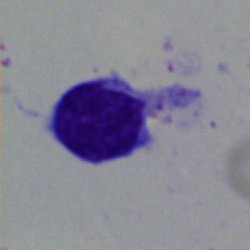 Specimen: bone marrow smear.
Morphological class: lymphocyte.
Lineage: lymphoid.